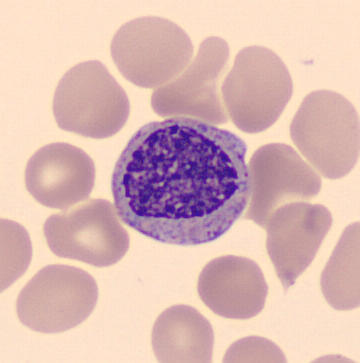 Acquisition: Peripheral blood film. Identified as a myelocyte.